Peripheral blood film; 100× oil immersion, 14.14 px/µm: 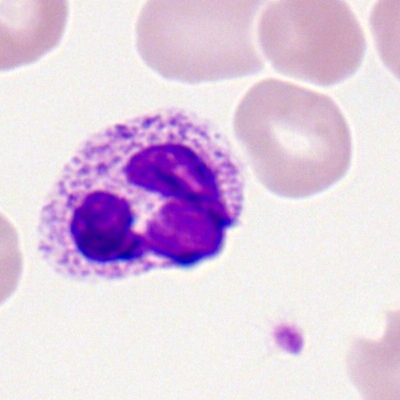
Showing a polymorphonuclear neutrophil.